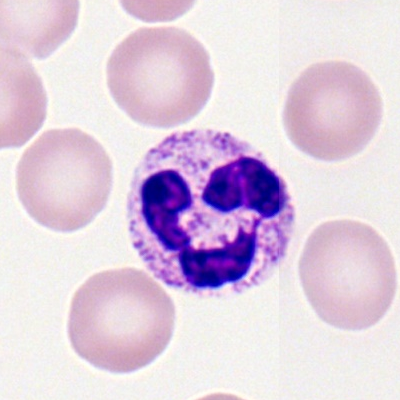Polymorphonuclear neutrophil.